Bone marrow smear
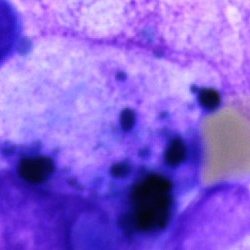
Specimen: bone marrow smear.
Morphological class: artefact.